Bone marrow aspirate smear. May-Grünwald-Giemsa/Pappenheim stain.
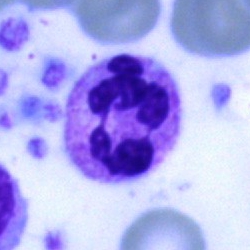 Specimen: bone marrow aspirate smear.
Cell: polymorphonuclear neutrophil.